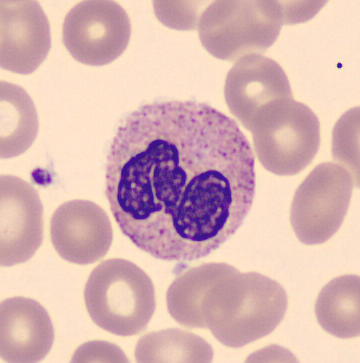Specimen: peripheral blood film.
Morphological class: neutrophil (segmented).
Lineage: myeloid.